Bone marrow smear.
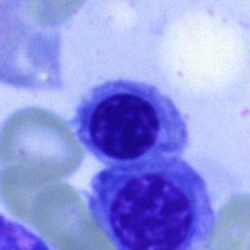
Specimen: bone marrow aspirate smear.
Classification: erythroblast.